Bone marrow smear — 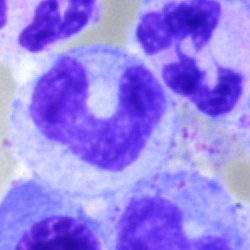 Cell: band-form neutrophil.